Cell of interest centered in the field · bone marrow aspirate smear:
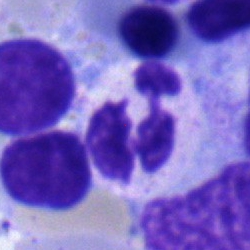 Showing a segmented neutrophil.